Bone marrow aspirate smear — 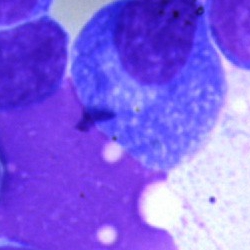{"cell_type": "plasma cell"}